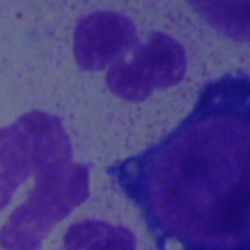 Morphology — neutrophil (segmented).